Brightfield, 40× oil-immersion objective · cell of interest centered in the field · bone marrow aspirate smear
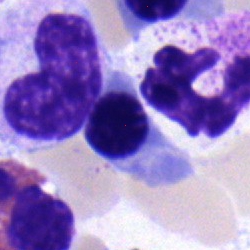 Impression — erythroblast.